Bone marrow smear.
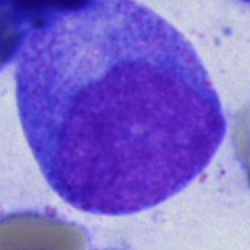A progranulocyte.